May-Grünwald-Giemsa/Pappenheim stain. Bone marrow smear:
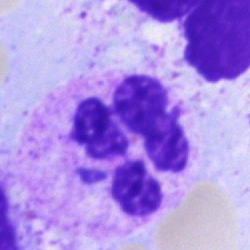
Neutrophil (segmented).